Bone marrow aspirate smear; cropped around one cell; 250×250: 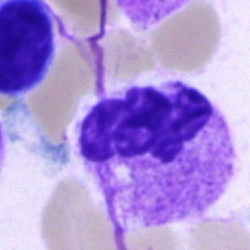
Classification = segmented neutrophil.